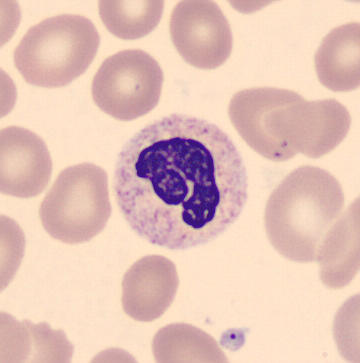
{"cell_type": "neutrophil (band)", "lineage": "myeloid"}